40× objective, oil immersion. Bone marrow smear. Image size 250×250:
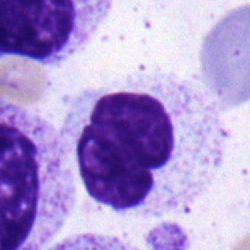 Morphological class = neutrophil (band).